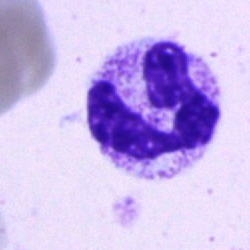
Bone marrow smear showing a polymorphonuclear neutrophil.